Bone marrow smear.
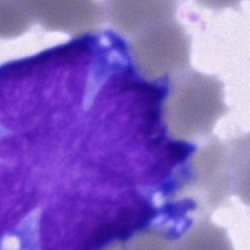Cell = blast.